Bone marrow smear.
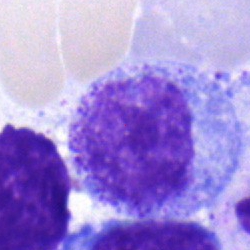
A myelocyte.